Bone marrow aspirate smear
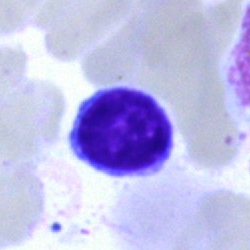

A lymphocyte.